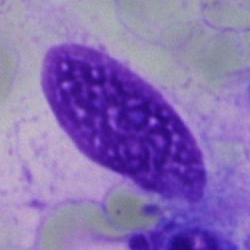 Morphological class = artifact.